Cell of interest centered in the field. Bone marrow smear. 40× objective, oil immersion.
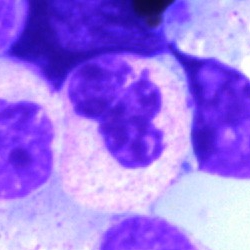
Cell: polymorphonuclear neutrophil.